Cell of interest centered in the field · bone marrow aspirate smear — 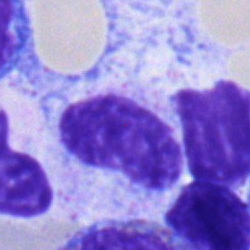
Q: Identify the cell.
A: A metamyelocyte.